Cell of interest centered in the field. MGG-stained. Bone marrow aspirate smear: 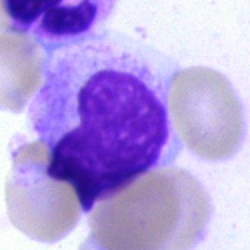

Morphology — artefact.